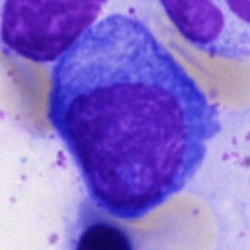

Morphological class = plasmacyte.